Bone marrow aspirate smear
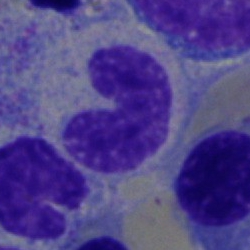

Morphology consistent with a neutrophil (band).